Bone marrow aspirate smear: 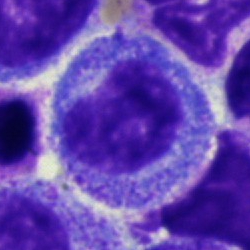

Showing a promyelocyte.